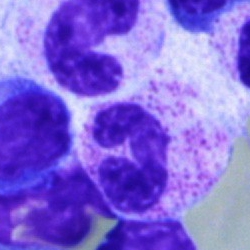

Cell at the center identified as a neutrophil (segmented).